Bone marrow smear:
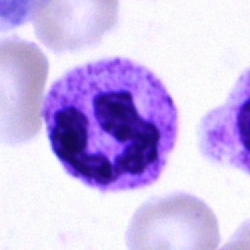Morphological class = polymorphonuclear neutrophil.